Bone marrow aspirate smear; cropped around one cell; Pappenheim-stained
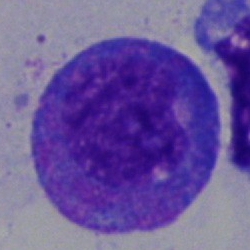

Morphology — progranulocyte.